Bone marrow smear. Image size 250×250
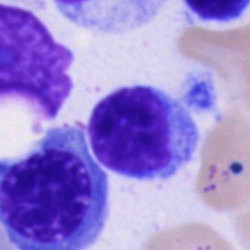

Cell type = lymphocyte.